Peripheral blood film: 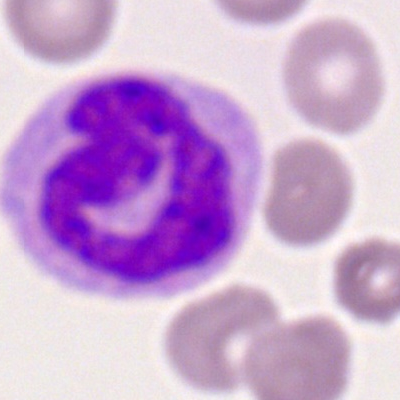

Cell = monocyte.